Bone marrow smear — 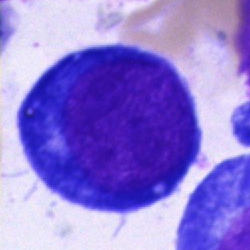
Specimen: bone marrow smear.
Morphological class: pronormoblast.
Lineage: erythroid.